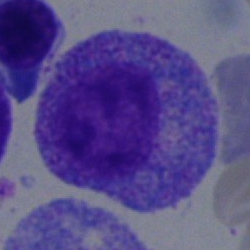Specimen: bone marrow smear.
Cell type: myelocyte.
Lineage: myeloid.